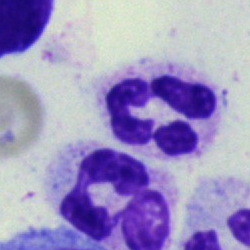
Cell type: segmented neutrophil.